Bone marrow smear.
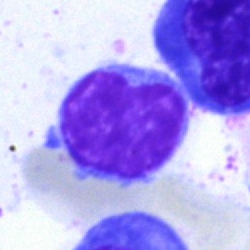 Cell type — lymphocyte.